Bone marrow aspirate smear.
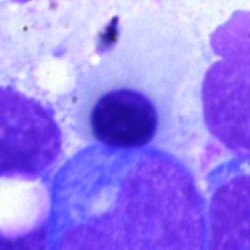

Q: What type of cell is this?
A: It is an erythroblast.